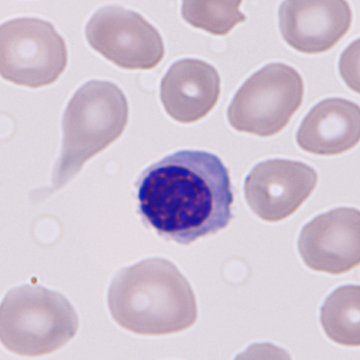
This is a normoblast.

Automated cell imaging (CellaVision DM96) · peripheral blood smear · 360 by 360 pixels.